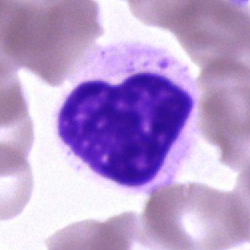

Bone marrow smear showing an unidentifiable cell.